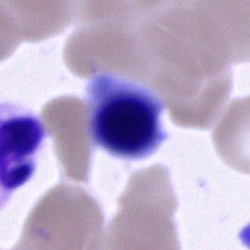 Bone marrow smear showing a nucleated red cell.